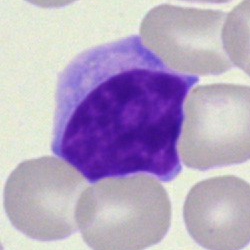
The cell shown is a lymphocyte.